Image size 250×250. Bone marrow smear:
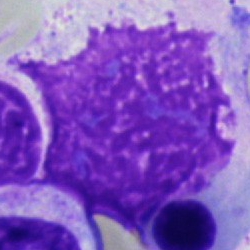

Showing an artifact.